CellaVision DM96 digital cell image · peripheral blood film — 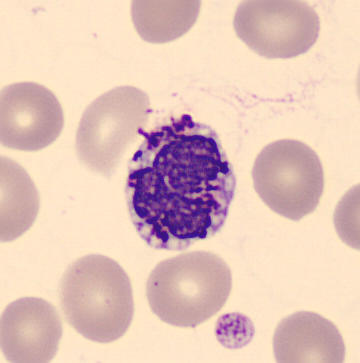 The cell shown is a basophil.